Bone marrow aspirate smear · May-Grünwald-Giemsa/Pappenheim stain · brightfield, 40× oil-immersion objective: 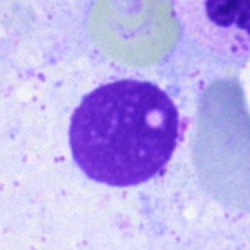The classification is artefact.